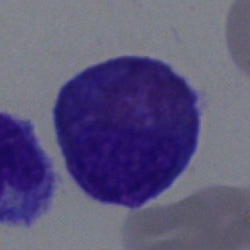 Impression → eosinophilic granulocyte.